Peripheral blood smear
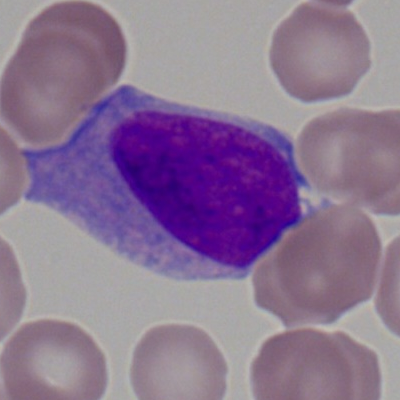This is a myeloid blast.